Bone marrow aspirate smear: 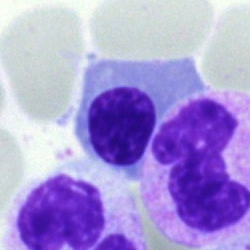 {"cell_type": "normoblast", "lineage": "erythroid"}